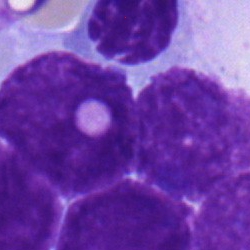

The classification is nucleated red cell.